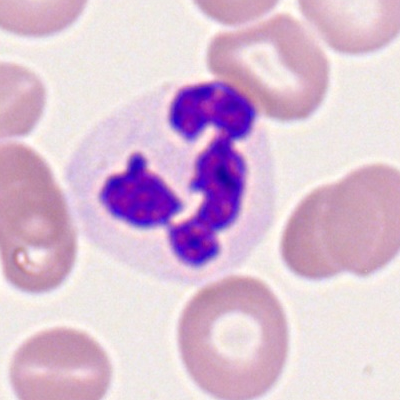Impression → segmented neutrophil.